Bone marrow smear
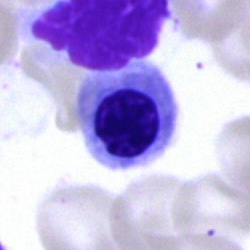 Q: What type of cell is this?
A: A nucleated red blood cell.